Peripheral blood smear:
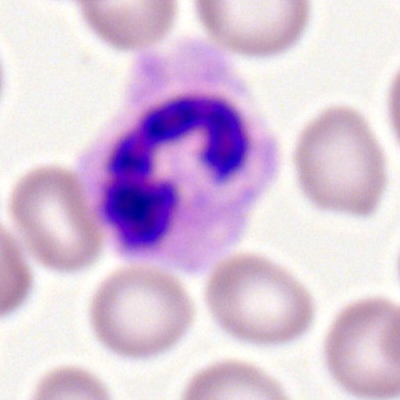Impression → polymorphonuclear neutrophil.